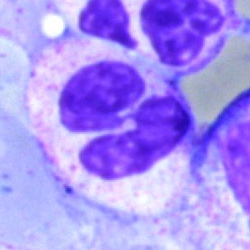

{"cell_type": "polymorphonuclear neutrophil"}